Bone marrow aspirate smear.
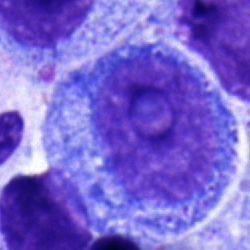Specimen: bone marrow smear.
Cell: progranulocyte.
Lineage: myeloid.